MGG-stained · bone marrow aspirate smear: 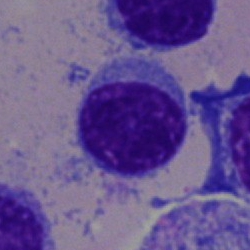
The cell shown is a lymphocyte.